40× objective, oil immersion. Single-cell crop. Bone marrow smear: 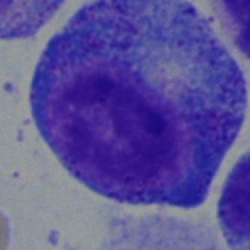 Cell at the center identified as a progranulocyte.